Bone marrow smear
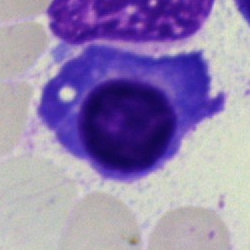
Q: Which cell type is shown here?
A: It is a plasmacyte.